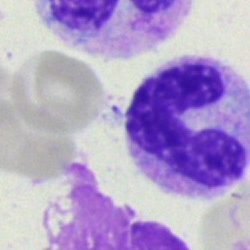 Showing a stab cell.